40× oil immersion · bone marrow aspirate smear · May-Grünwald-Giemsa stain
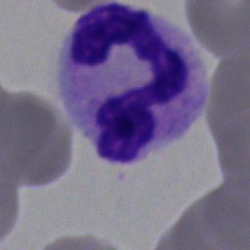Morphology consistent with a polymorphonuclear neutrophil.